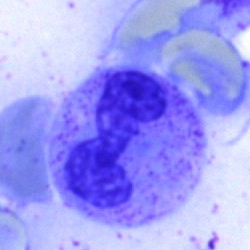Cell type — neutrophil (segmented).